Pappenheim-stained. Bone marrow smear
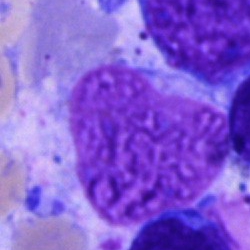Specimen: bone marrow smear.
Classification: artefact.